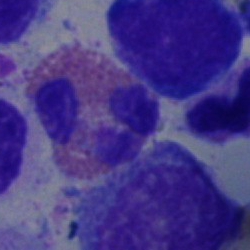Q: Which cell type is shown here?
A: An eosinophilic granulocyte.